Bone marrow aspirate smear; Pappenheim-stained; brightfield, 40× oil-immersion objective:
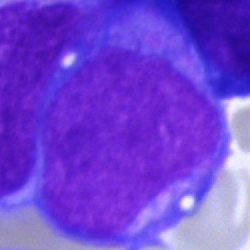Cell type — blast.